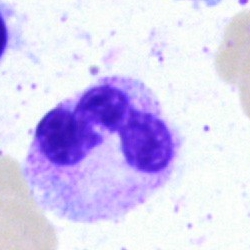

Cell: neutrophil (segmented).